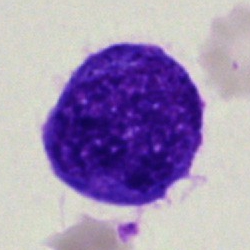Morphology consistent with an artefact.